250×250 px. Bone marrow aspirate smear — 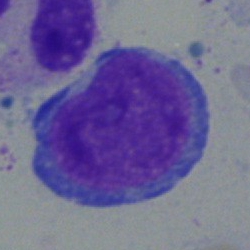
Classification — pronormoblast.